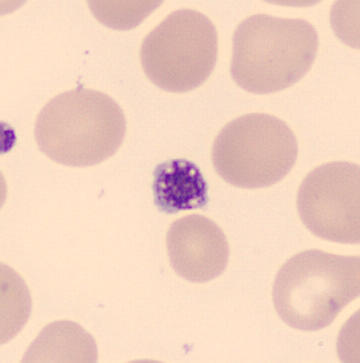

Q: What is shown here?
A: It is a thrombocyte.